Bone marrow aspirate smear:
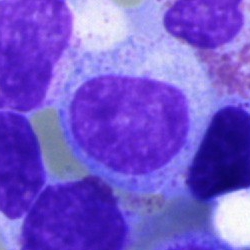
Classification — lymphocyte.